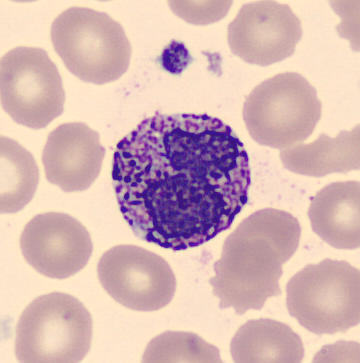
Peripheral blood smear showing a basophil.